Bone marrow smear; 40× oil immersion: 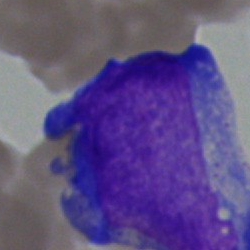 {"cell_type": "blast"}